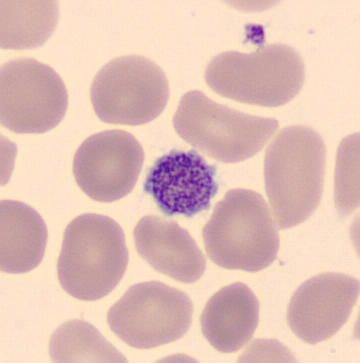360×363 px; peripheral blood film.

{"cell_type": "platelet"}